40× oil immersion; bone marrow aspirate smear; 250 by 250 pixels.
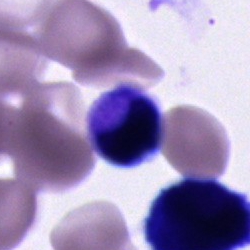
The cell type is unidentifiable cell.